Field centered on one cell; bone marrow aspirate smear; brightfield microscopy, 40× oil immersion — 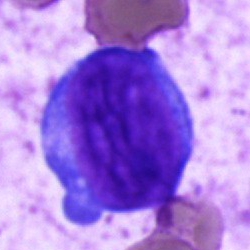
Cell type — blast cell.